Bone marrow smear: 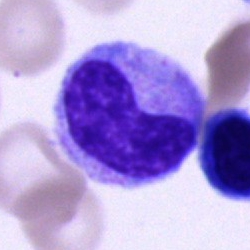
Morphology consistent with a metamyelocyte.